Bone marrow smear.
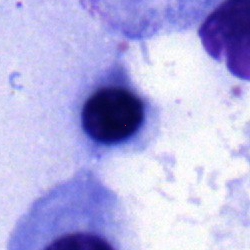

Impression — nucleated red cell.